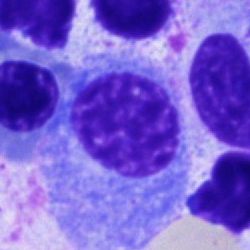

Impression → plasmacyte.